Bone marrow smear · single-cell crop
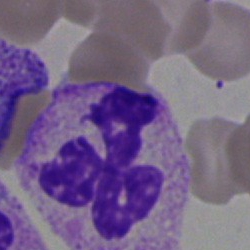A segmented neutrophil.